Bone marrow aspirate smear — 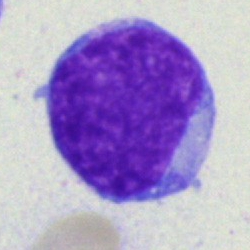Cell at the center identified as a blast.